May-Grünwald-Giemsa/Pappenheim stain; brightfield microscopy, 40× oil immersion; bone marrow smear — 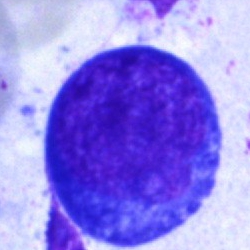

Specimen: bone marrow smear.
Cell: blast.